Single-cell crop; bone marrow aspirate smear; brightfield microscopy, 40× oil immersion: 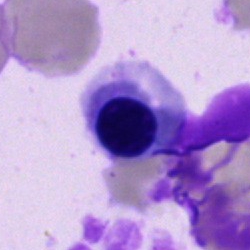This is a nucleated red blood cell.